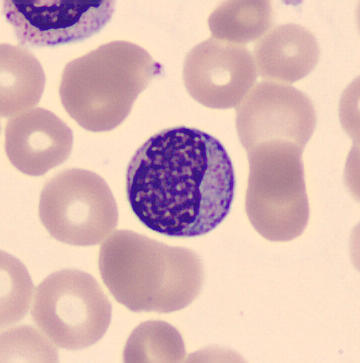

A myelocyte on a peripheral blood smear.